Bone marrow smear: 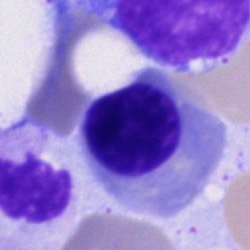 Nucleated red blood cell.